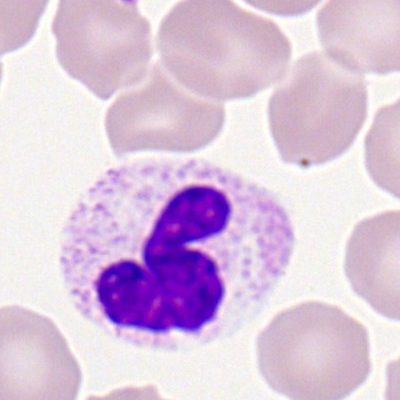

Cell type — polymorphonuclear neutrophil.